Bone marrow aspirate smear.
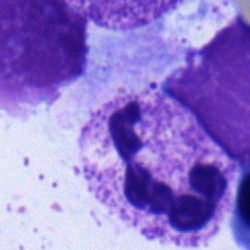 Q: Identify the cell.
A: A neutrophil (segmented).